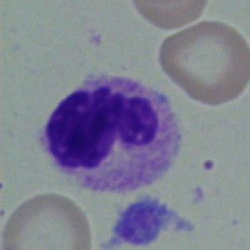Morphological class = neutrophil (segmented).